250×250; bone marrow smear; cropped around one cell — 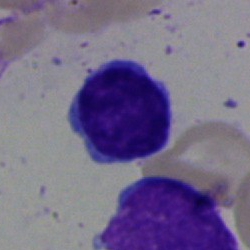Lymphocyte.